Bone marrow smear — 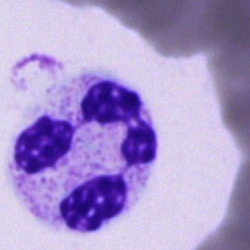Cell at the center identified as a polymorphonuclear neutrophil.